Bone marrow aspirate smear. Cropped around one cell. Brightfield, 40× oil-immersion objective: 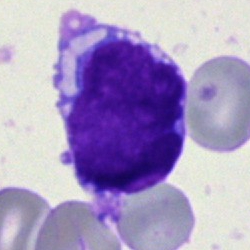
Specimen: bone marrow aspirate smear.
Cell: blast.